Bone marrow aspirate smear · brightfield, 40× oil-immersion objective — 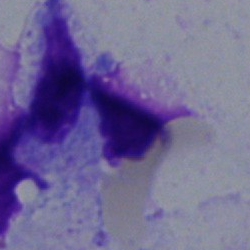

Specimen: bone marrow smear.
Morphological class: artifact.